Bone marrow aspirate smear — 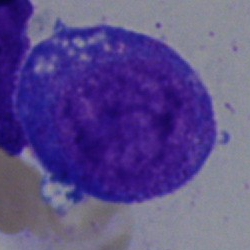
This is a progranulocyte.